Bone marrow smear
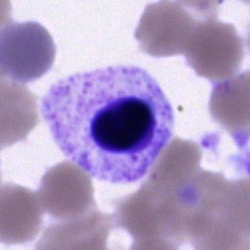
Cell at the center identified as an artefact.